Bone marrow smear: 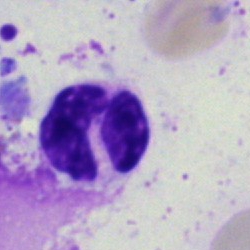 The cell is segmented neutrophil.